Bone marrow aspirate smear: 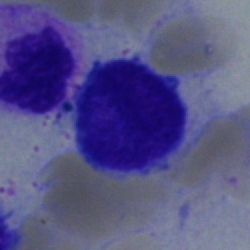
{"cell_type": "blast cell"}